360 by 363 pixels · peripheral blood film
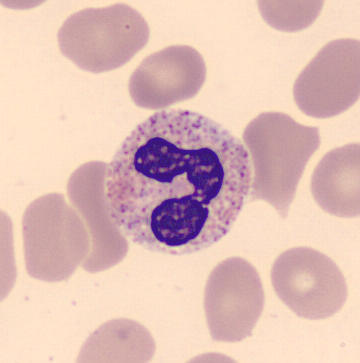

Cell at the center identified as a segmented neutrophil.